Bone marrow aspirate smear — 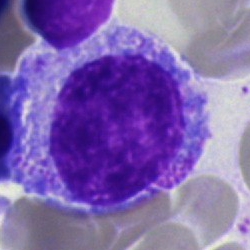

A myelocyte.